Bone marrow smear — 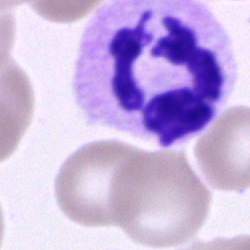 Morphology — polymorphonuclear neutrophil.